Bone marrow aspirate smear. 40× objective, oil immersion
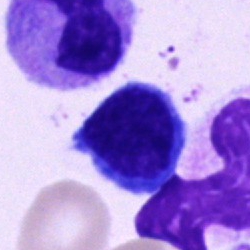

Showing a lymphocyte.